Bone marrow aspirate smear.
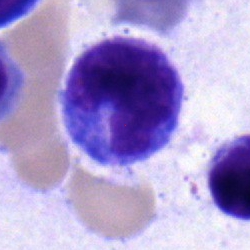

{"cell_type": "monocyte"}